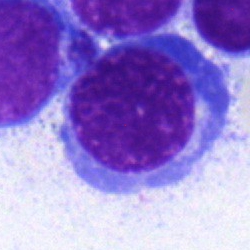
Single-cell crop from a bone marrow smear: nucleated red cell.